Bone marrow aspirate smear
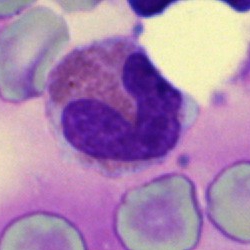 Impression — eosinophil.